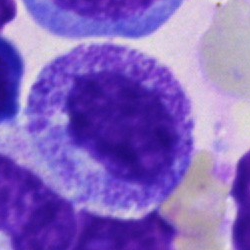
Q: What type of cell is this?
A: This is a metamyelocyte.